Peripheral blood smear:
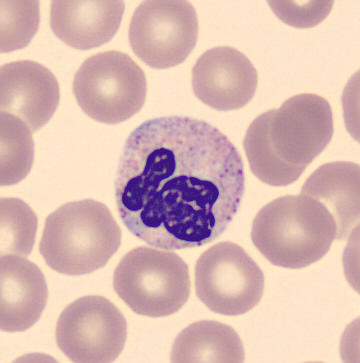

{"cell_type": "neutrophil (segmented)"}